Bone marrow smear; brightfield microscopy, 40× oil immersion
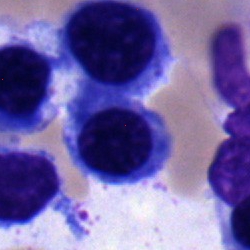

Q: Which cell type is shown here?
A: This is a nucleated red cell.